Bone marrow smear:
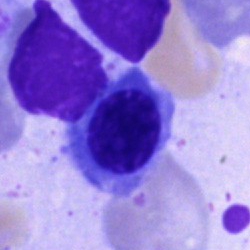Erythroblast.